Bone marrow smear:
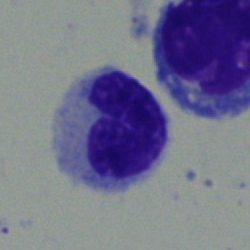 A metamyelocyte.